Bone marrow smear
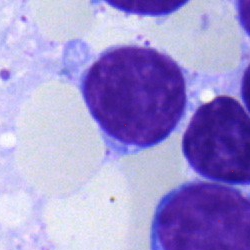 Morphological class — lymphocyte.